Bone marrow aspirate smear:
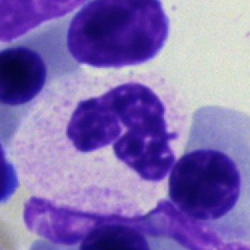The cell shown is a neutrophil (segmented).